Bone marrow smear. Brightfield microscopy, 40× oil immersion. Pappenheim-stained.
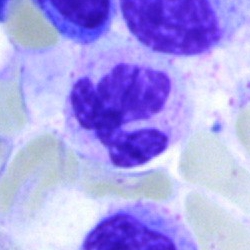 Cell type = polymorphonuclear neutrophil.